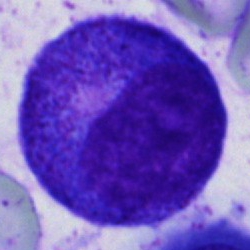

Cell at the center identified as a progranulocyte.